Bone marrow aspirate smear · 40× objective, oil immersion:
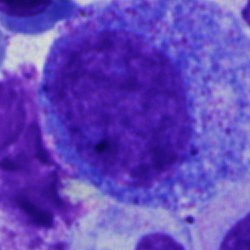
Q: What type of cell is this?
A: It is a progranulocyte.